Cell of interest centered in the field. Bone marrow aspirate smear — 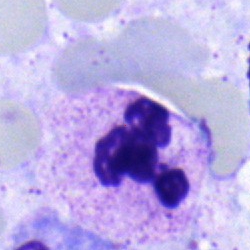

Specimen: bone marrow aspirate smear.
Morphological class: neutrophil (segmented).
Lineage: myeloid.